250 by 250 pixels; bone marrow smear; 40× oil immersion — 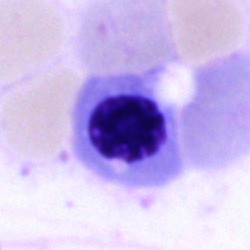
Cell: nucleated red cell.